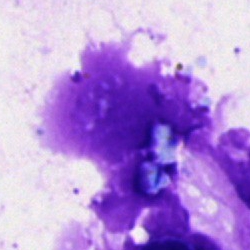

Q: What is shown here?
A: It is an artifact.